MGG-stained. Bone marrow aspirate smear.
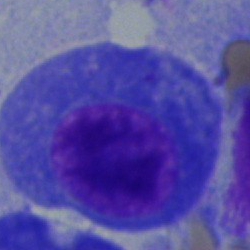
Cell type: plasma cell.